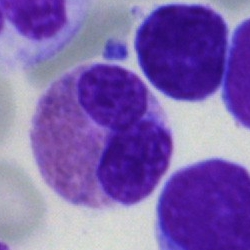

Cell — eosinophil.